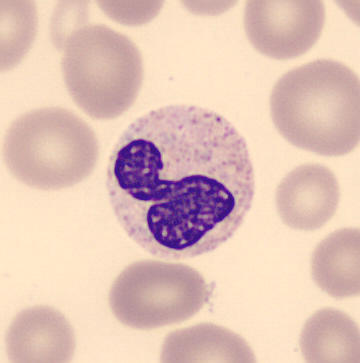 Specimen: peripheral blood smear.
Morphological class: band-form neutrophil.
MGG stain · CellaVision DM96 digital cell image.